Bone marrow aspirate smear. 250 by 250 pixels. Brightfield, 40× oil-immersion objective: 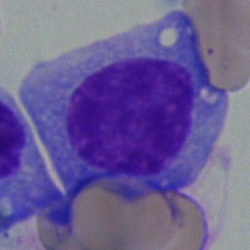

Q: Which cell type is shown here?
A: This is a plasmacyte.